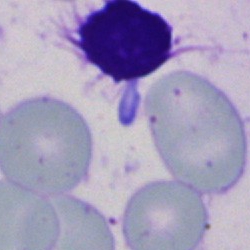

The classification is artefact.